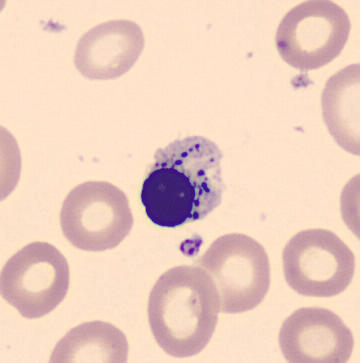The morphological class is normoblast.